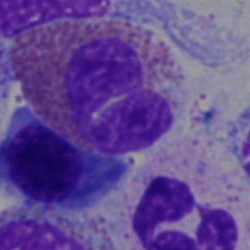 This is an eosinophil.